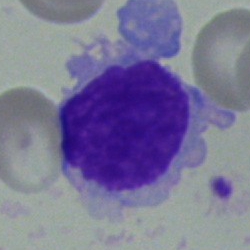 A lymphocyte.